Bone marrow aspirate smear
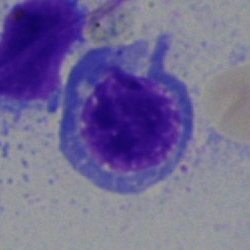
This is a normoblast.